Bone marrow smear.
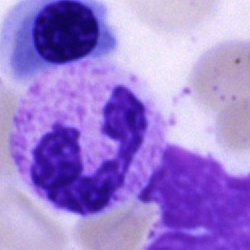
Neutrophil (segmented).